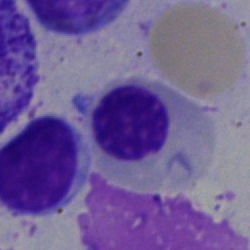Morphological class — nucleated red blood cell.